Bone marrow aspirate smear
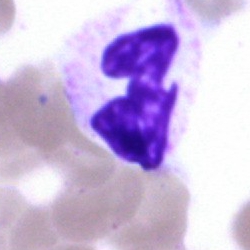
The morphological class is segmented neutrophil.